Bone marrow smear.
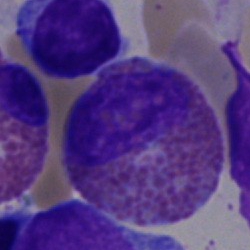Q: What is the morphological classification of this cell?
A: It is an eosinophilic granulocyte.